Bone marrow aspirate smear: 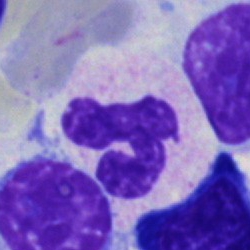

Cell — neutrophil (segmented).